Bone marrow aspirate smear
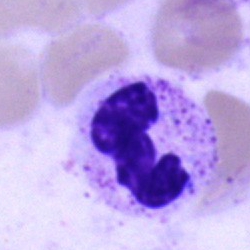

Q: Identify the cell.
A: This is a polymorphonuclear neutrophil.